Bone marrow smear:
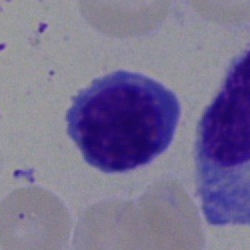
Q: What is the morphological classification of this cell?
A: It is a nucleated red blood cell.